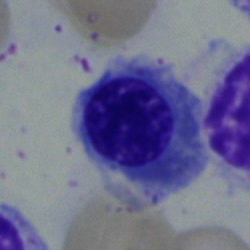

A normoblast on a bone marrow smear.